Bone marrow smear.
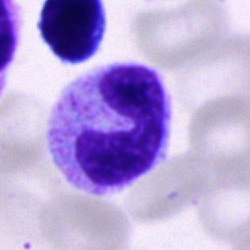A neutrophil (band).